40× objective, oil immersion. Bone marrow smear.
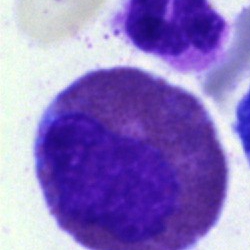

Morphological class = eosinophil.